40× objective, oil immersion · bone marrow smear — 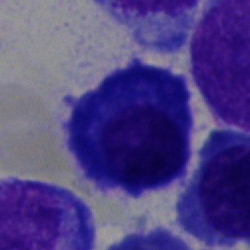 Plasma cell.